Bone marrow smear. Field centered on one cell:
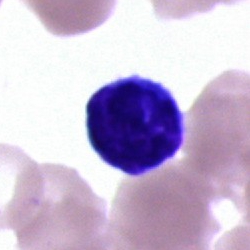 Impression — lymphocyte.